May-Grünwald-Giemsa/Pappenheim stain; bone marrow aspirate smear.
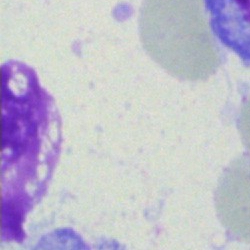 An artefact.